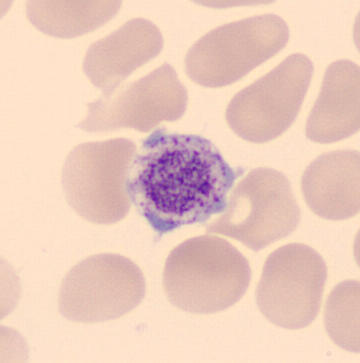
Q: What is shown here?
A: Platelet (thrombocyte). Preparation: MGG stain; peripheral blood film.